Bone marrow smear.
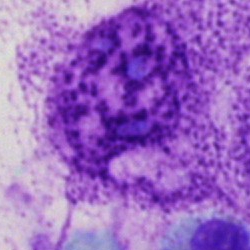 Artifact.